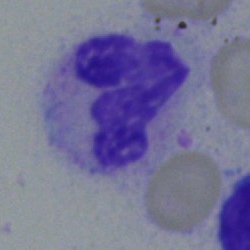

An eosinophil on a bone marrow smear.